Bone marrow aspirate smear:
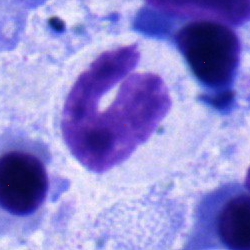Q: What is shown here?
A: A band-form neutrophil.